Pappenheim-stained; bone marrow aspirate smear
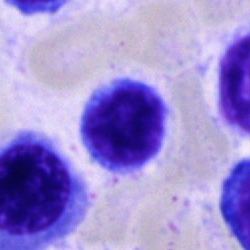 Lymphocyte.